May-Grünwald-Giemsa/Pappenheim stain; cropped around one cell; bone marrow smear
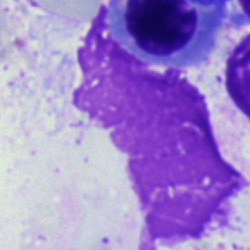Cell type = artifact.